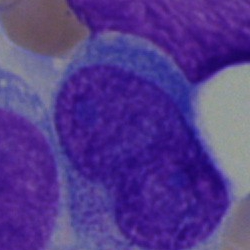Morphological class: blast cell.